Bone marrow smear · single-cell crop: 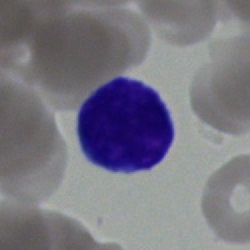

Cell = lymphocyte.